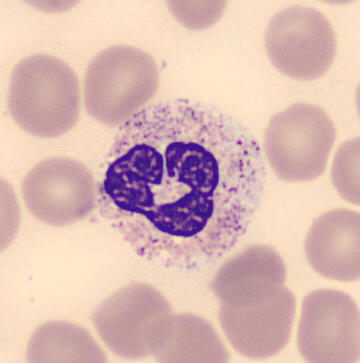

Peripheral blood film · CellaVision DM96 · May Grünwald-Giemsa stain. Identified as a polymorphonuclear neutrophil.